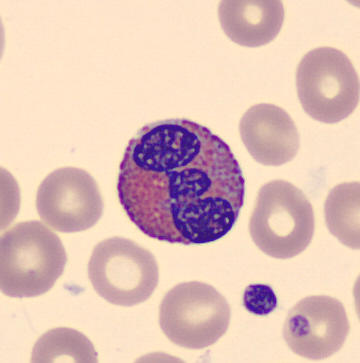 An eosinophilic granulocyte.